400 by 400 pixels. Peripheral blood smear — 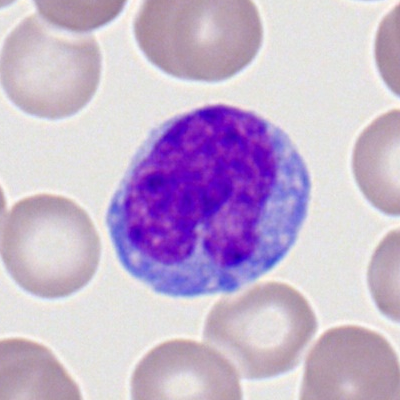

Monocyte.